May-Grünwald-Giemsa/Pappenheim stain; 40× objective, oil immersion; bone marrow aspirate smear.
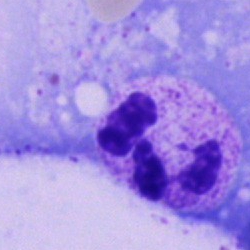 Cell type = segmented neutrophil.